Brightfield microscopy, 40× oil immersion · bone marrow smear:
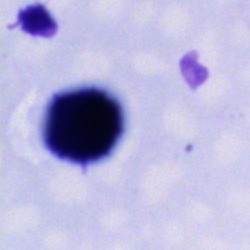 An unidentifiable cell.